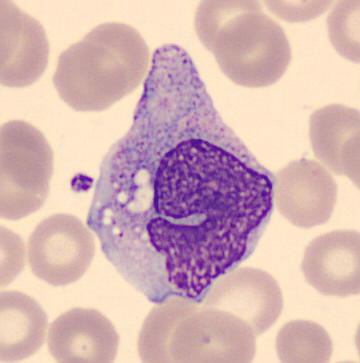 {"cell_type": "monocyte", "lineage": "myeloid"} Acquisition: Peripheral blood film.